Bone marrow smear
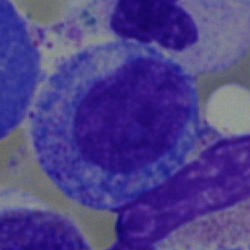Specimen: bone marrow smear.
Morphological class: myelocyte.
Lineage: myeloid.